Bone marrow aspirate smear; 250 by 250 pixels
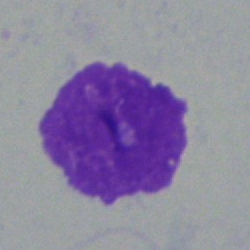 Specimen: bone marrow smear.
Morphological class: artifact.